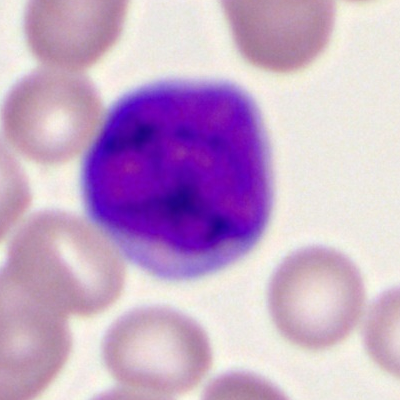A myeloid blast.